Bone marrow smear:
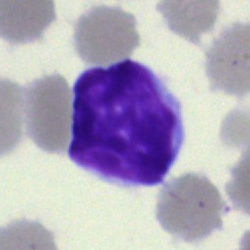

A lymphocyte.